Bone marrow smear:
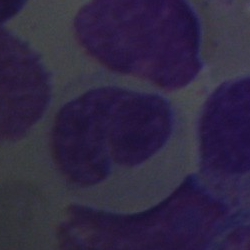
Q: What is shown here?
A: An artifact.